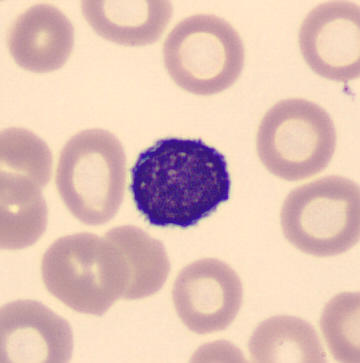 Peripheral blood smear.
A lymphocyte.